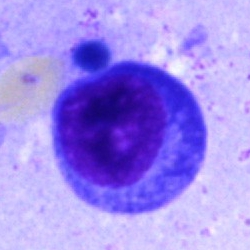
A plasmacyte on a bone marrow smear.